Bone marrow aspirate smear. Brightfield, 40× oil-immersion objective
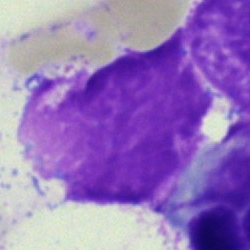

Impression — artefact.